Bone marrow aspirate smear.
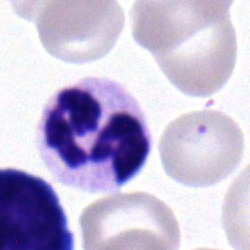Cell — polymorphonuclear neutrophil.